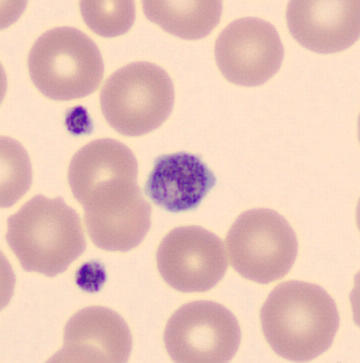This is a thrombocyte.